Cropped around one cell. Pappenheim-stained. Bone marrow aspirate smear.
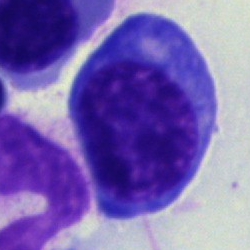The cell type is erythroblast.